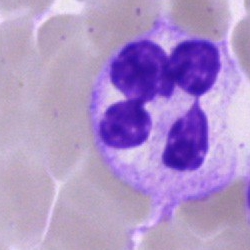Morphology — neutrophil (segmented).